Cropped around one cell; bone marrow smear:
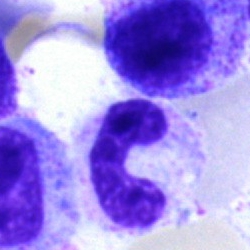
Showing a band-form neutrophil.